400 by 400 pixels; peripheral blood film; single-cell crop — 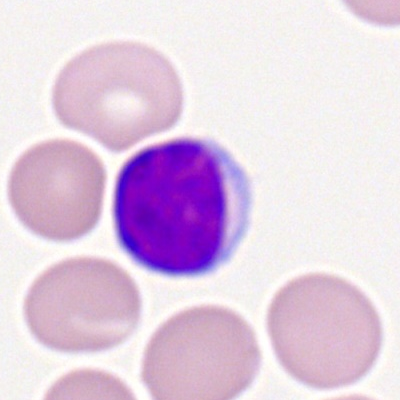

Morphology — typical lymphocyte.